Peripheral blood film.
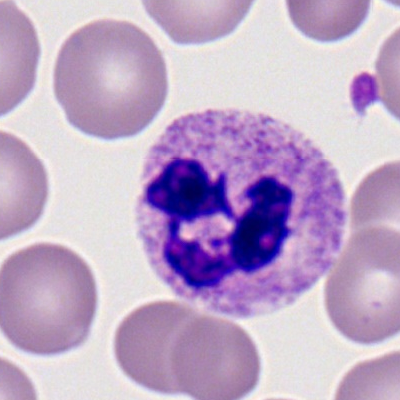Specimen: peripheral blood smear.
Morphological class: neutrophil (segmented).